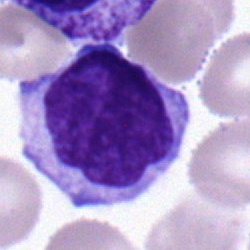

Impression → lymphocyte.